250×250 px. 40× oil immersion. Bone marrow smear — 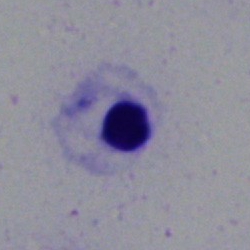

Classification: normoblast.